May-Grünwald-Giemsa stain; 250×250 px; bone marrow aspirate smear: 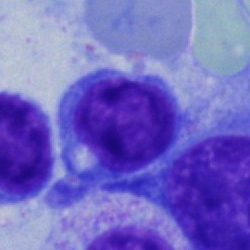 Q: Identify the cell.
A: This is a lymphocyte.